40× objective, oil immersion. Bone marrow smear — 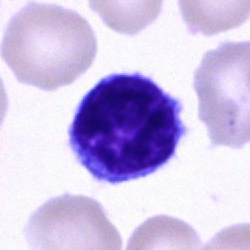 Q: What is shown here?
A: Lymphocyte.